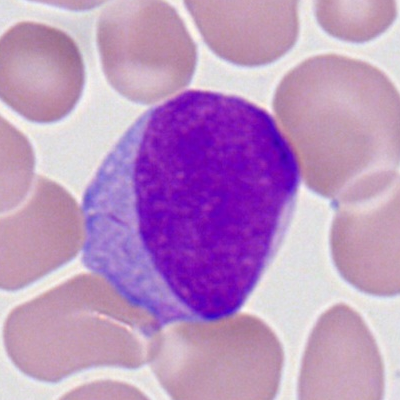Specimen: peripheral blood film.
Classification: myeloid blast.